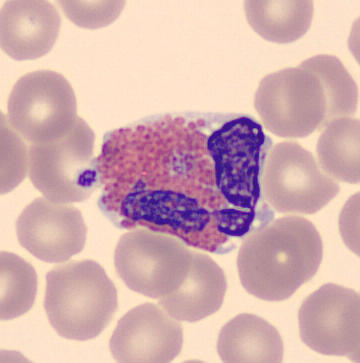
Impression — eosinophil.

Image: Automated cell imaging (CellaVision DM96). Peripheral blood smear.